Brightfield, 40× oil-immersion objective. 250 by 250 pixels. Bone marrow smear: 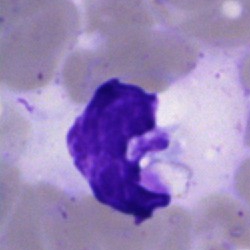 {"cell_type": "artefact"}